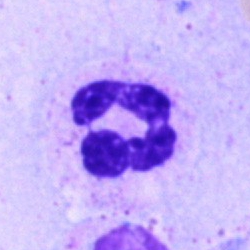
This is a segmented neutrophil.